Peripheral blood smear — 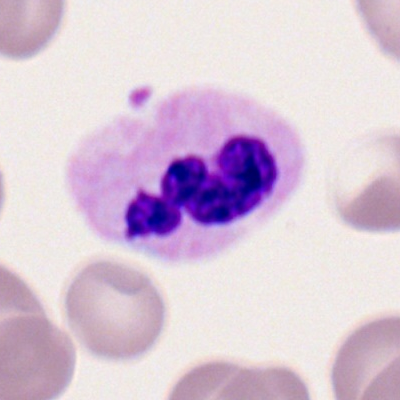Classification = segmented neutrophil.